40× objective, oil immersion · bone marrow aspirate smear.
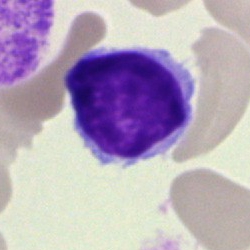 Cell = lymphocyte.